May-Grünwald-Giemsa stain · single-cell crop · bone marrow smear — 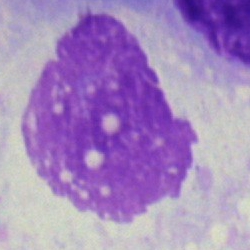
Morphological class — artefact.